Bone marrow aspirate smear:
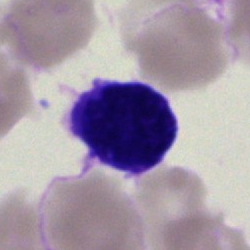 Q: What is shown here?
A: It is an artifact.